Bone marrow smear · 40× oil immersion:
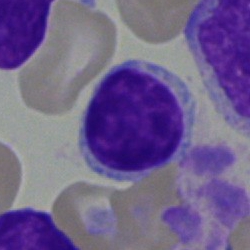

Cell: lymphocyte.